Cell of interest centered in the field; brightfield, 40× oil-immersion objective; bone marrow aspirate smear: 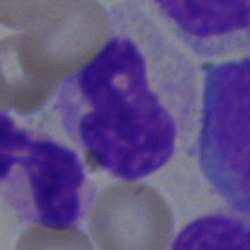Classification: polymorphonuclear neutrophil.